Bone marrow smear · 40× objective, oil immersion · 250 by 250 pixels.
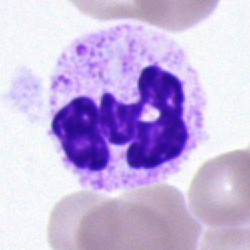 Impression — polymorphonuclear neutrophil.